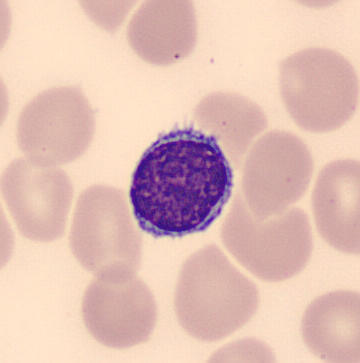
Q: What is shown here?
A: A lymphocyte.
Preparation: Peripheral blood smear.